Bone marrow smear.
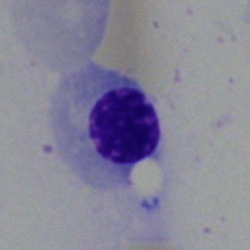 Morphological class = erythroblast.